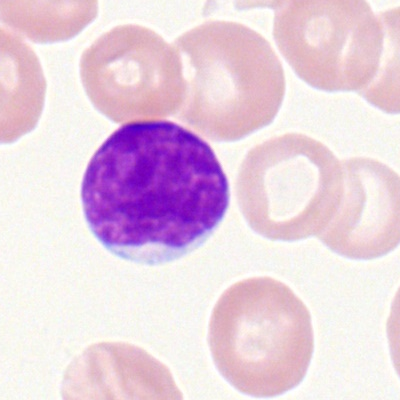

Single-cell crop from a peripheral blood smear: lymphocyte.